Bone marrow smear
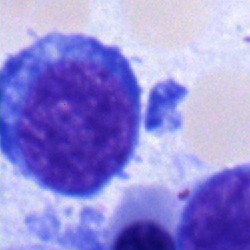Morphological class — erythroblast.